Bone marrow smear.
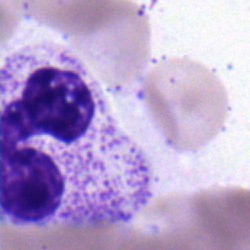
Showing a neutrophil (segmented).